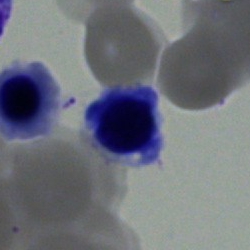 A nucleated red cell on a bone marrow smear.